Bone marrow aspirate smear:
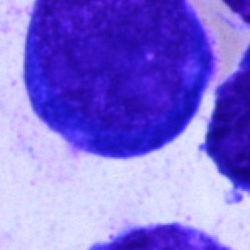Morphology → erythroblast.